Bone marrow aspirate smear · single-cell crop · brightfield, 40× oil-immersion objective.
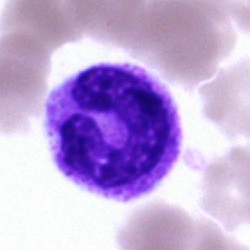Neutrophil (band).